Bone marrow aspirate smear — 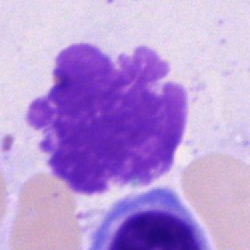
Q: What is shown here?
A: It is an artefact.